Bone marrow smear — 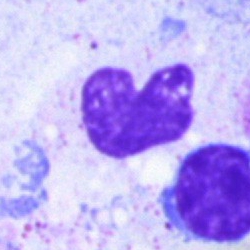

Morphology → artifact.